Bone marrow smear · 250×250 · cell of interest centered in the field
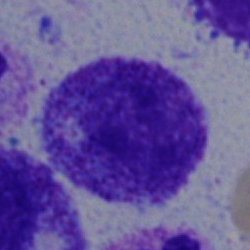 Myelocyte.